Pappenheim-stained. Bone marrow aspirate smear. Single-cell crop — 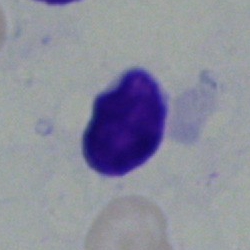 Cell — lymphocyte.